Bone marrow smear. MGG-stained:
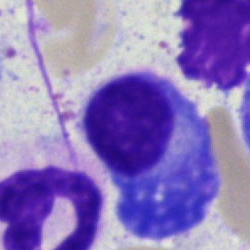
Plasmacyte.